Bone marrow aspirate smear
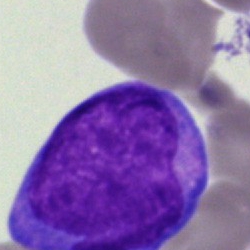
Classification = blast.